Bone marrow aspirate smear: 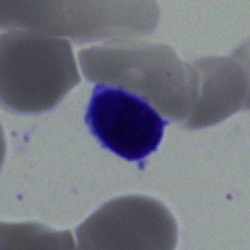
Showing a lymphocyte.